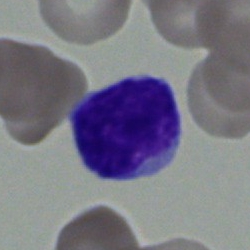

Morphological class — lymphocyte.